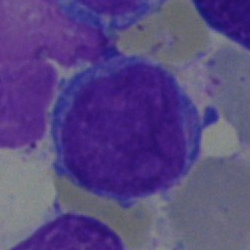
Bone marrow smear showing a blast.